Bone marrow smear · Pappenheim-stained · 250×250 px
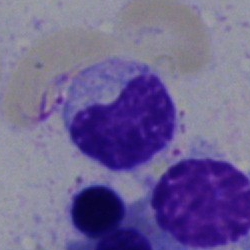 Q: What is shown here?
A: A band-form neutrophil.